Image size 250×250. Bone marrow aspirate smear:
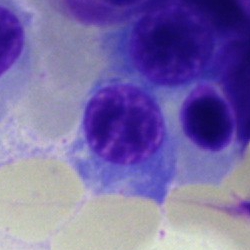
Morphological class: nucleated red cell.